250×250 px · bone marrow smear: 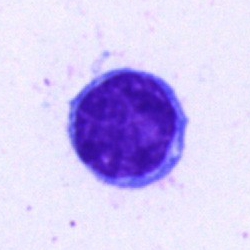
Q: What type of cell is this?
A: Lymphocyte.